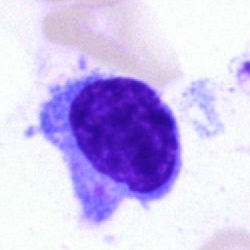Q: Identify the cell.
A: This is a lymphocyte.